250×250 px; bone marrow aspirate smear.
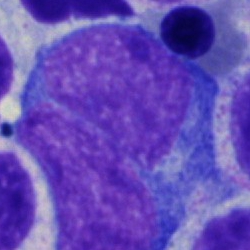

Q: What is the morphological classification of this cell?
A: Pronormoblast.